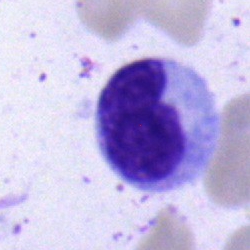

Q: Identify the cell.
A: This is a metamyelocyte.